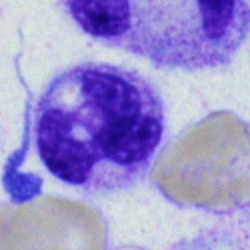
A segmented neutrophil on a bone marrow smear.